250×250; bone marrow smear:
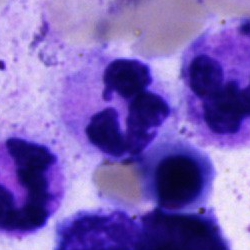The cell shown is a neutrophil (segmented).